Bone marrow aspirate smear:
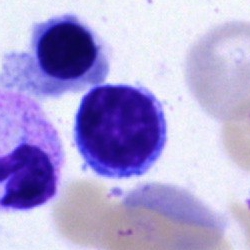A lymphocyte.